250×250 px. 40× oil immersion. Bone marrow smear.
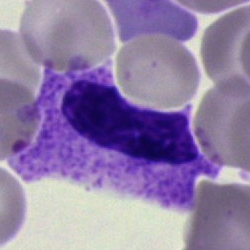
Morphology consistent with an artifact.